Cropped around one cell. Brightfield microscopy, 40× oil immersion. Bone marrow smear
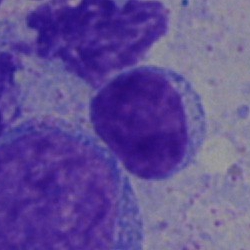 Impression — lymphocyte.